40× objective, oil immersion. Bone marrow aspirate smear. Image size 250×250 — 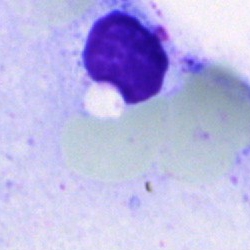

Morphology consistent with an artefact.